Cell of interest centered in the field · bone marrow smear.
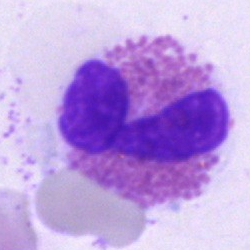
The classification is eosinophilic granulocyte.